Peripheral blood film:
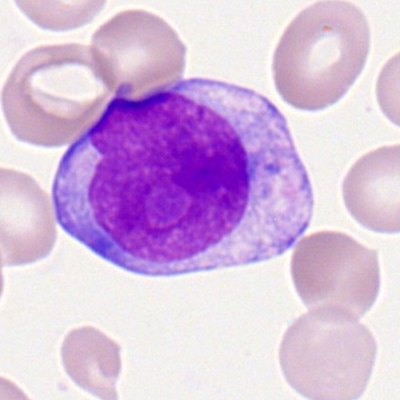 Q: What type of cell is this?
A: It is a myeloid blast.